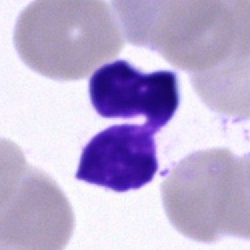Specimen: bone marrow smear.
Morphological class: neutrophil (segmented).